Bone marrow aspirate smear.
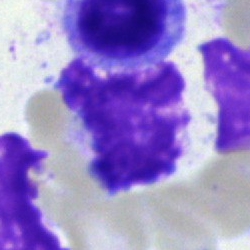
{"cell_type": "artefact"}